Bone marrow smear. 250×250. Brightfield, 40× oil-immersion objective:
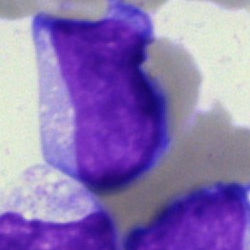
Specimen: bone marrow smear.
Cell type: blast cell.